250×250 px. Bone marrow smear.
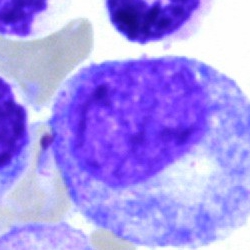

Morphological class = progranulocyte.